Image size 250×250 · bone marrow aspirate smear · cropped around one cell:
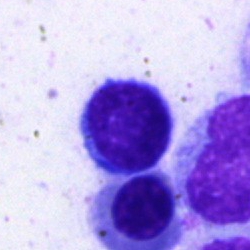Morphology — lymphocyte.